40× objective, oil immersion · bone marrow smear — 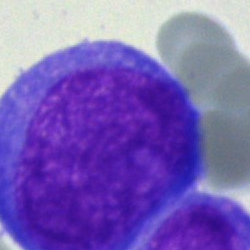

{"cell_type": "blast"}